Bone marrow aspirate smear · MGG-stained · 40× objective, oil immersion:
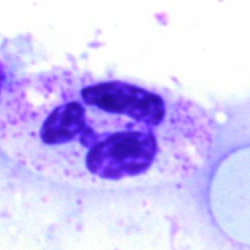
Cell at the center identified as a segmented neutrophil.